Bone marrow smear: 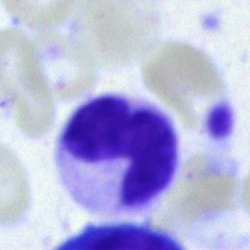

Q: Identify the cell.
A: This is a stab cell.